Bone marrow aspirate smear; 250 by 250 pixels:
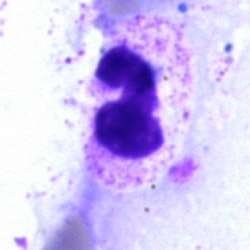 Impression → polymorphonuclear neutrophil.